Bone marrow smear · MGG-stained
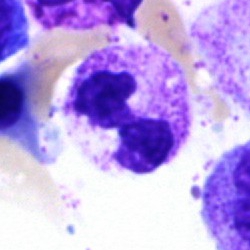Showing a polymorphonuclear neutrophil.